250×250 px; bone marrow aspirate smear:
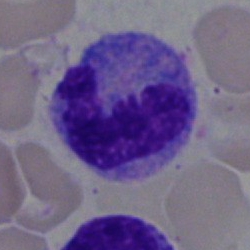 Showing a monocyte.